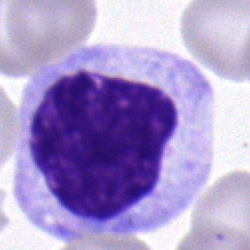
Q: Which cell type is shown here?
A: It is a myelocyte.